Bone marrow aspirate smear; single-cell crop; 250×250:
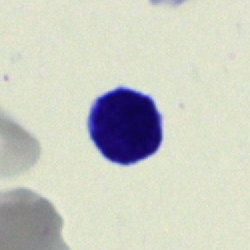
Specimen: bone marrow smear.
Cell type: lymphocyte.